Bone marrow aspirate smear.
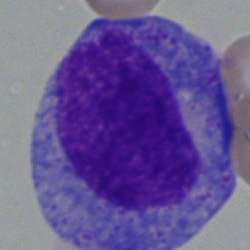 Cell type = progranulocyte.